40× objective, oil immersion; image size 250×250; bone marrow smear — 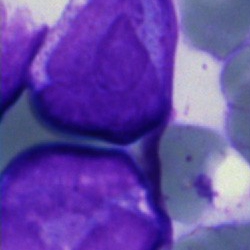

Morphology consistent with a blast.